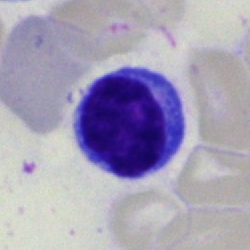
Classification = lymphocyte.